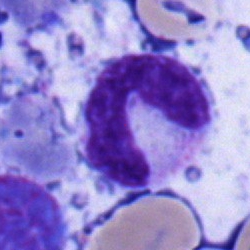

Specimen: bone marrow smear.
Classification: band neutrophil.
Lineage: myeloid.